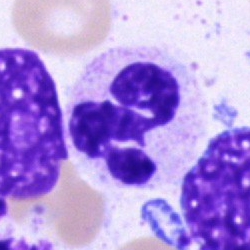 Specimen: bone marrow aspirate smear.
Classification: segmented neutrophil.